Cropped around one cell · bone marrow aspirate smear — 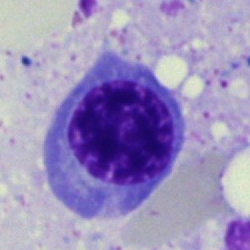Cell: normoblast.